Cell of interest centered in the field. Bone marrow smear:
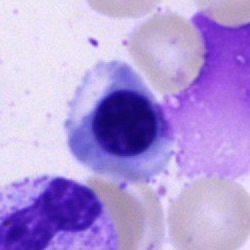Q: Which cell type is shown here?
A: Nucleated red blood cell.